250×250 px · bone marrow aspirate smear:
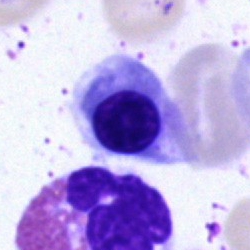Classification = erythroblast.